Bone marrow smear: 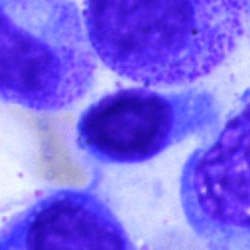The cell type is lymphocyte.